Brightfield, 40× oil-immersion objective · bone marrow aspirate smear: 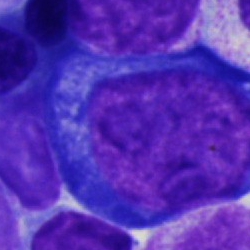
Cell at the center identified as a proerythroblast.